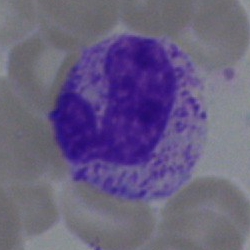

Bone marrow smear showing a stab cell.